Bone marrow smear:
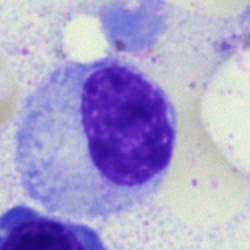
Q: What type of cell is this?
A: Myelocyte.